Bone marrow smear · Pappenheim-stained.
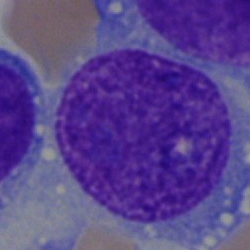

Morphology consistent with a blast.